Bone marrow smear
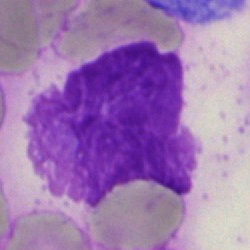

Q: What is shown here?
A: An artefact.